Bone marrow smear; May-Grünwald-Giemsa stain; brightfield, 40× oil-immersion objective
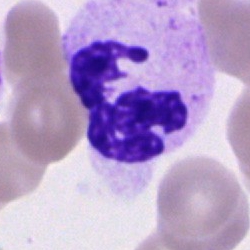Cell = segmented neutrophil.